Bone marrow smear
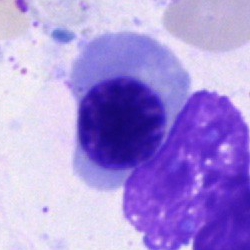
Q: What cell is this?
A: This is a nucleated red cell.